Bone marrow smear — 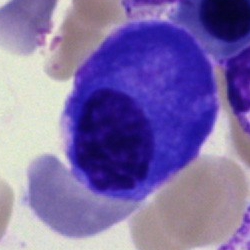 Cell at the center identified as a plasmacyte.